Peripheral blood film: 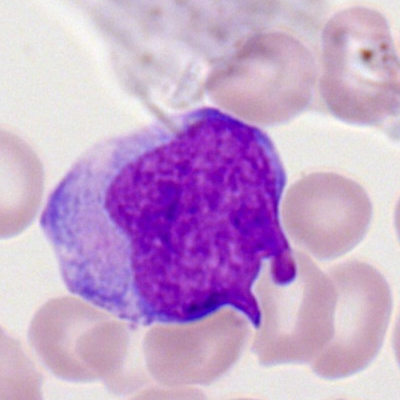

Morphology consistent with a myeloblast.